Bone marrow smear: 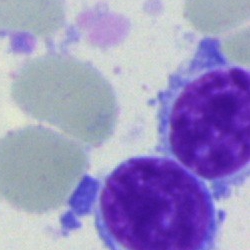 Specimen: bone marrow smear.
Morphological class: lymphocyte.